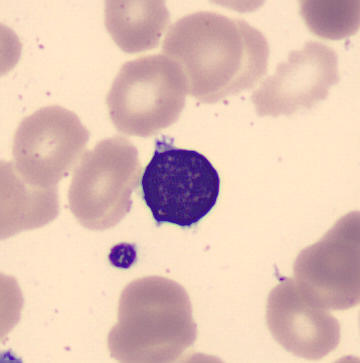Impression — lymphocyte.

Preparation: Peripheral blood smear. CellaVision DM96. May-Grünwald-Giemsa-stained.